Bone marrow aspirate smear:
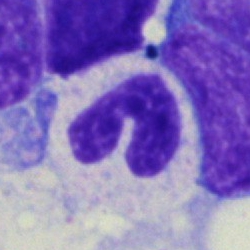 Morphology consistent with a stab cell.